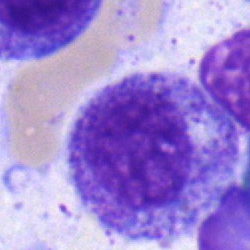The cell is nucleated red cell.